Bone marrow smear:
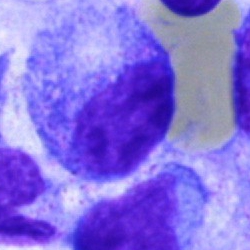
This is a promyelocyte.